Bone marrow smear; image size 250×250; cell of interest centered in the field.
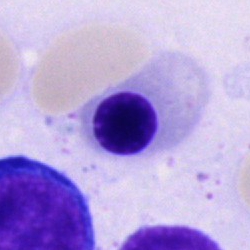

{"cell_type": "nucleated red cell", "lineage": "erythroid"}